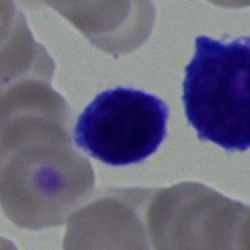 A lymphocyte.